MGG-stained; bone marrow aspirate smear; single-cell crop:
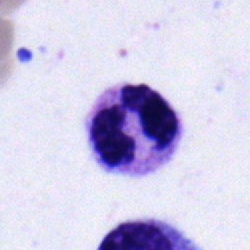

Cell type = polymorphonuclear neutrophil.